Image size 250×250; bone marrow smear.
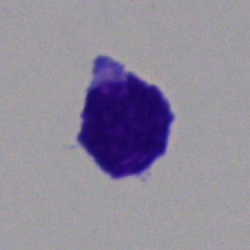
Specimen: bone marrow aspirate smear.
Classification: blast.